Bone marrow smear.
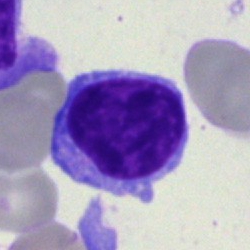Q: What is shown here?
A: A lymphocyte.